Bone marrow aspirate smear
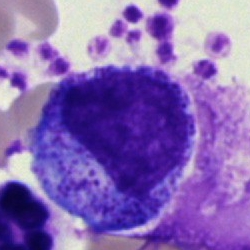
Progranulocyte.